Bone marrow aspirate smear.
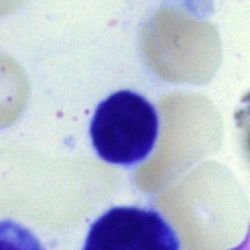
Morphology consistent with a lymphocyte.